Bone marrow aspirate smear — 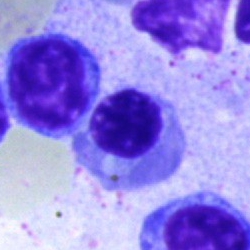
Q: Which cell type is shown here?
A: Nucleated red blood cell.